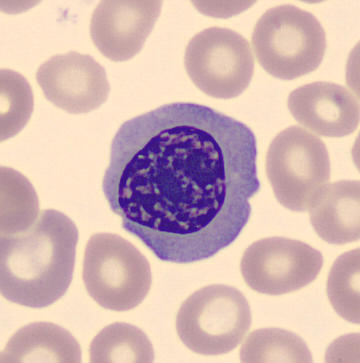

Single-cell crop from a peripheral blood smear: normoblast.